Image size 400×400. Romanowsky-stained. Peripheral blood film
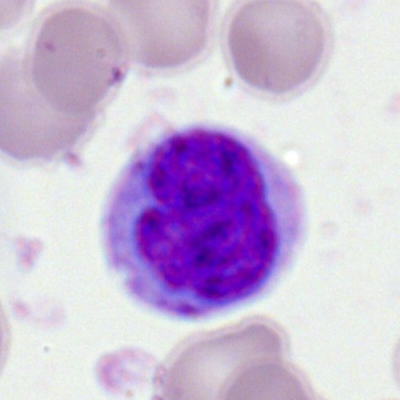 Cell type: monocyte.